250×250; bone marrow aspirate smear: 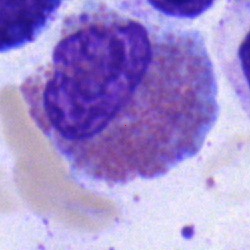

Specimen: bone marrow smear.
Classification: eosinophilic granulocyte.
Lineage: myeloid.